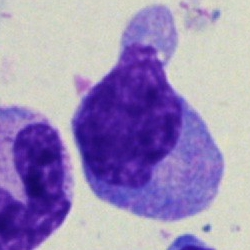 Cell: monocyte.